Bone marrow aspirate smear:
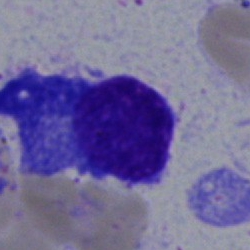 A plasmacyte.